Bone marrow smear: 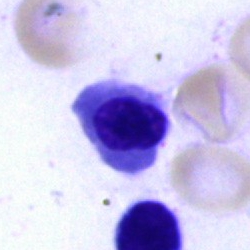Specimen: bone marrow smear.
Morphological class: nucleated red cell.
Lineage: erythroid.